Bone marrow aspirate smear; Pappenheim-stained — 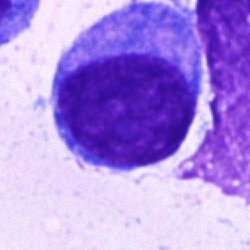Morphology consistent with a blast cell.